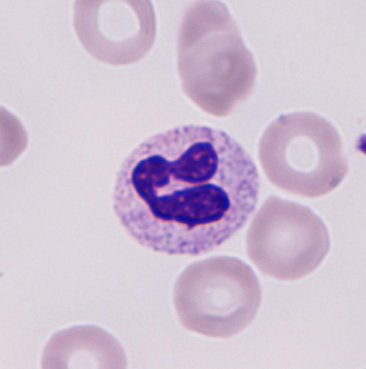Peripheral blood smear showing a neutrophil.